Bone marrow smear: 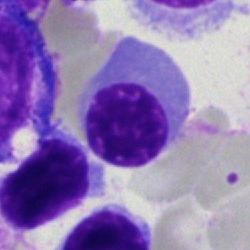 Cell = normoblast.